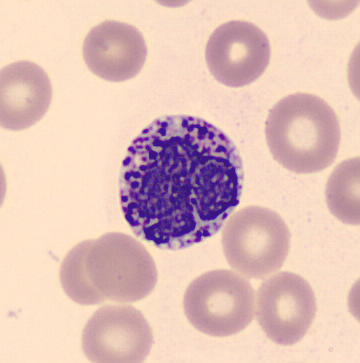Acquisition: Peripheral blood smear. MGG stain. CellaVision DM96 digital cell image. A basophilic granulocyte.